Bone marrow smear · 250 by 250 pixels:
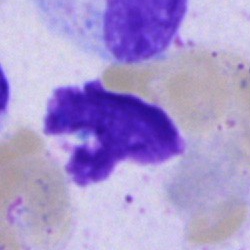 Showing an unidentifiable cell.